Bone marrow smear; 250×250; 40× objective, oil immersion — 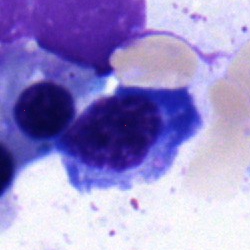
Q: What is the morphological classification of this cell?
A: Plasmacyte.